100× objective, oil immersion. Peripheral blood film. Romanowsky-stained — 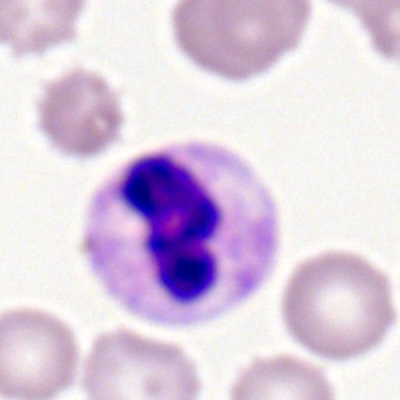
Q: What is shown here?
A: It is a segmented neutrophil.